Bone marrow smear: 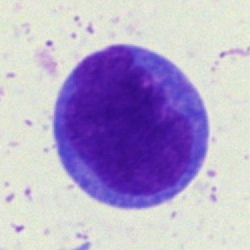 This is a blast.